Cell of interest centered in the field · MGG-stained · bone marrow smear — 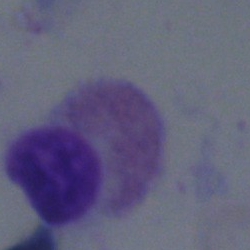

Cell at the center identified as an eosinophilic granulocyte.